Bone marrow aspirate smear:
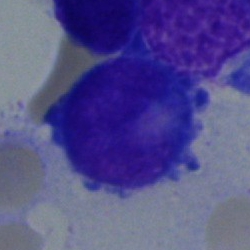

Cell at the center identified as a blast.